Peripheral blood film — 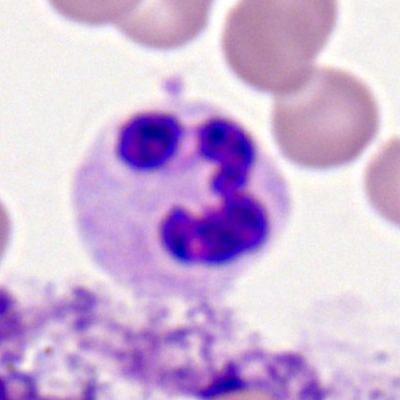 Showing a polymorphonuclear neutrophil.